Bone marrow aspirate smear: 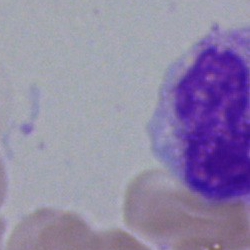

{"cell_type": "artifact"}